Romanowsky-stained · peripheral blood smear.
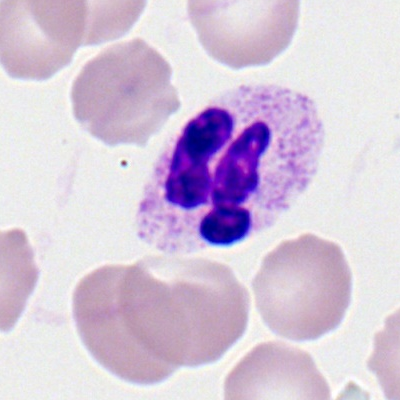Polymorphonuclear neutrophil.